Bone marrow aspirate smear; cropped around one cell; brightfield, 40× oil-immersion objective
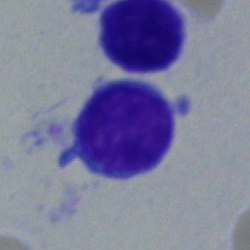The cell shown is a lymphocyte.